Bone marrow smear
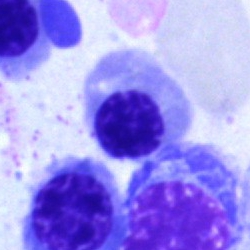Classification: nucleated red blood cell.